Bone marrow aspirate smear · field centered on one cell.
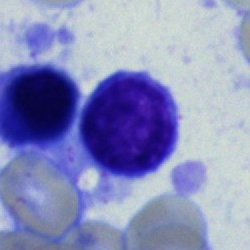
Q: Identify the cell.
A: This is a lymphocyte.